250×250; bone marrow smear:
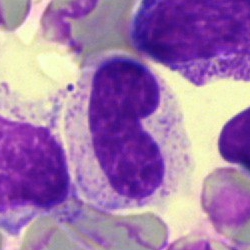Morphological class = band-form neutrophil.